Bone marrow aspirate smear:
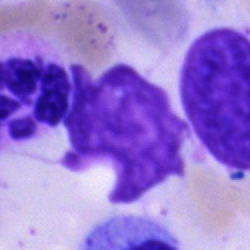
An artefact.